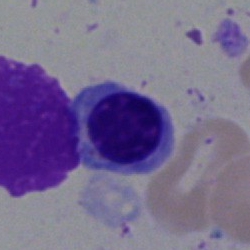

A nucleated red cell on a bone marrow smear.